Bone marrow aspirate smear. MGG-stained: 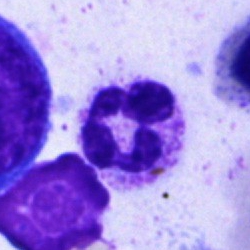
The cell type is segmented neutrophil.